Bone marrow aspirate smear. Cropped around one cell
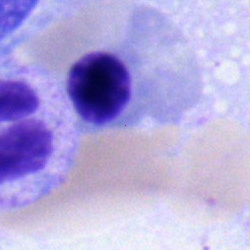 Q: What cell is this?
A: Nucleated red cell.